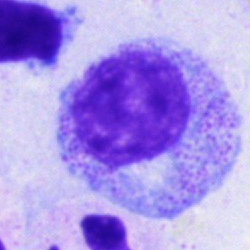
A promyelocyte on a bone marrow smear.